Cell of interest centered in the field; bone marrow aspirate smear: 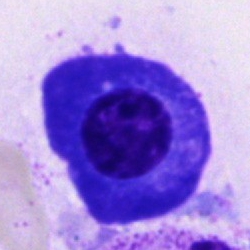
The cell shown is a plasmacyte.